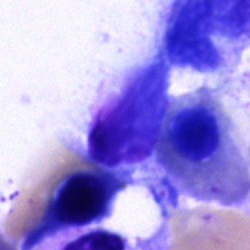 Morphological class: artifact.